Cell of interest centered in the field; bone marrow aspirate smear; May-Grünwald-Giemsa stain:
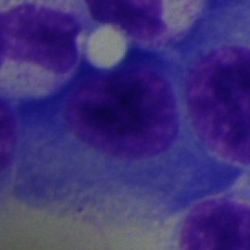Cell type = plasmacyte.